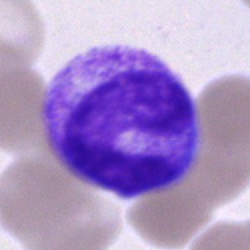

Specimen: bone marrow aspirate smear.
Cell: band neutrophil.
Lineage: myeloid.